Bone marrow smear. 250×250:
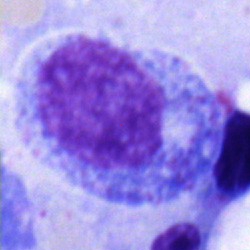Q: Identify the cell.
A: This is a progranulocyte.